Bone marrow smear: 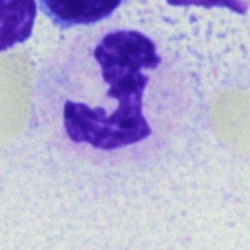Cell: segmented neutrophil.